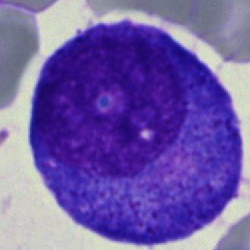This is a progranulocyte.